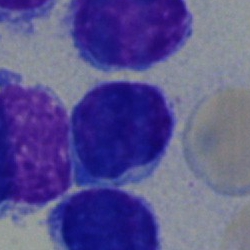Q: What is shown here?
A: A lymphocyte.